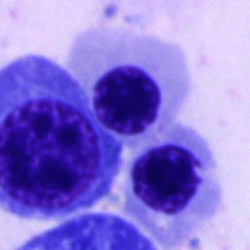Specimen: bone marrow aspirate smear.
Cell type: nucleated red blood cell.
Lineage: erythroid.